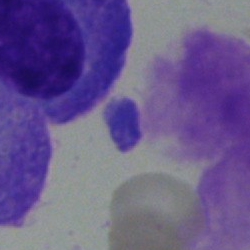Single-cell crop from a bone marrow smear: plasma cell.